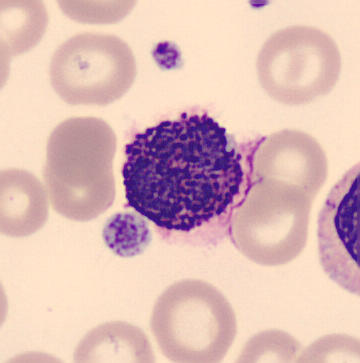

Acquisition: 360 by 363 pixels · peripheral blood smear · MGG-stained.

Classification = basophil.